Bone marrow aspirate smear: 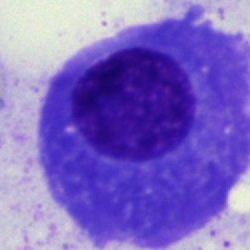

Morphological class — plasma cell.